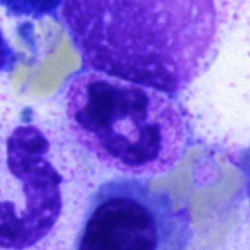

Morphological class = polymorphonuclear neutrophil.